Bone marrow smear
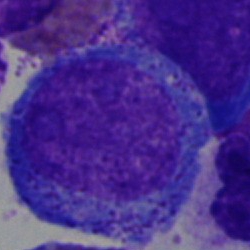Impression → promyelocyte.